Pappenheim-stained; image size 250×250; bone marrow smear:
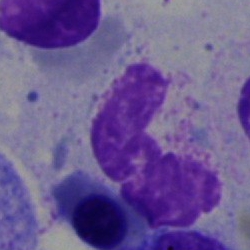

Morphology — artefact.